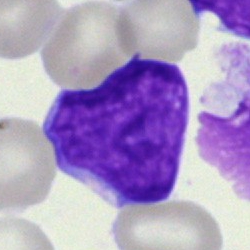 The cell type is blast.